Bone marrow aspirate smear: 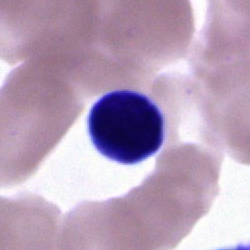
Morphological class = lymphocyte.